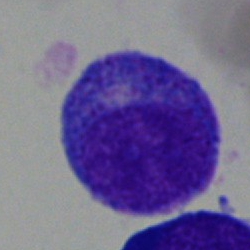

{"cell_type": "progranulocyte", "lineage": "myeloid"}